Cropped around one cell. Bone marrow smear.
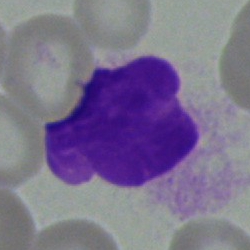Cell type: artifact.